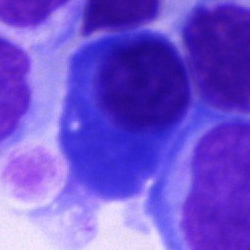Plasmacyte.